Bone marrow smear; May-Grünwald-Giemsa/Pappenheim stain — 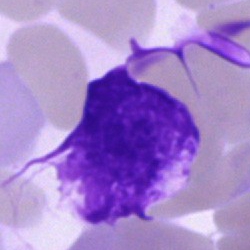

The cell shown is an artefact.